Bone marrow smear: 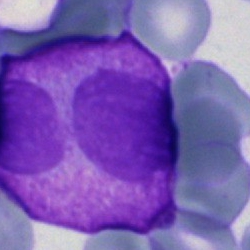

Showing a blast.